250 by 250 pixels; single-cell crop; bone marrow smear — 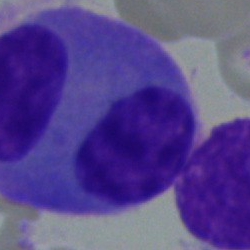

Classification = plasma cell.